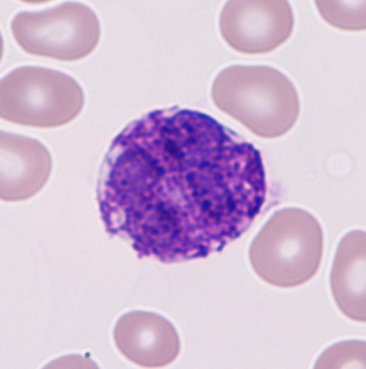
Morphological class — basophilic granulocyte.
Preparation: Image size 366×369; peripheral blood smear; CellaVision DM96.